Bone marrow smear — 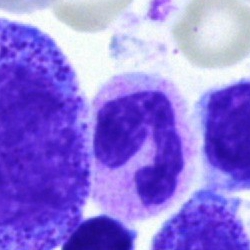

Q: What cell is this?
A: It is a neutrophil (segmented).